Bone marrow aspirate smear:
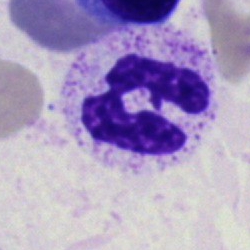{"cell_type": "segmented neutrophil"}